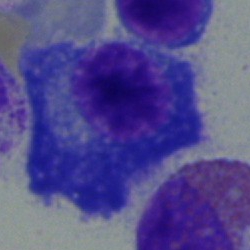 Cell type = plasma cell.